MGG-stained; bone marrow smear — 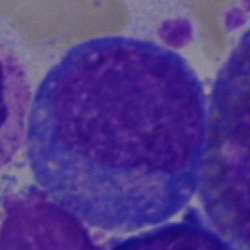

This is a progranulocyte.